Bone marrow aspirate smear: 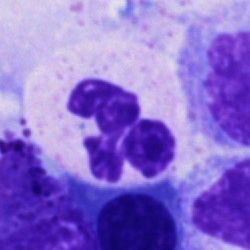

The cell shown is a segmented neutrophil.